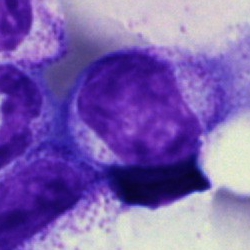

Specimen: bone marrow aspirate smear.
Morphological class: myelocyte.
Lineage: myeloid.